Field centered on one cell. Bone marrow smear: 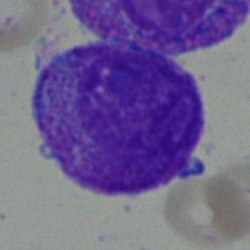

This is a blast cell.